Bone marrow aspirate smear; field centered on one cell; 250 by 250 pixels: 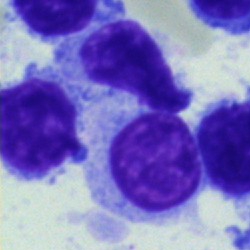

The cell is lymphocyte.